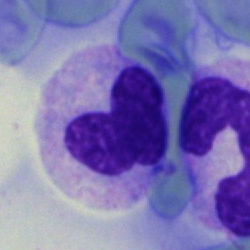

A stab cell.